Image size 250×250. Bone marrow smear. May-Grünwald-Giemsa/Pappenheim stain — 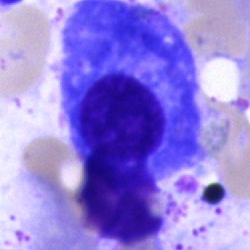

Q: Which cell type is shown here?
A: Plasmacyte.